Bone marrow smear; Pappenheim-stained
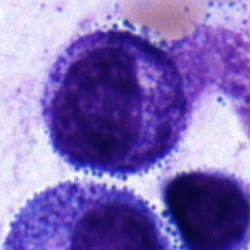 A myelocyte.